Romanowsky stain; peripheral blood smear.
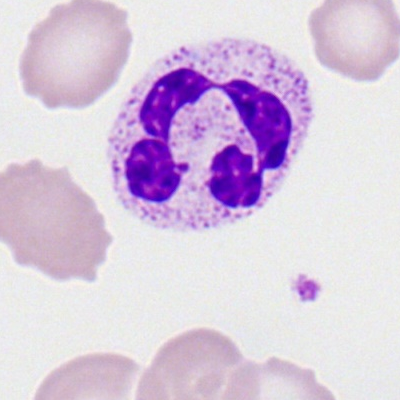
Specimen: peripheral blood film.
Classification: neutrophil (segmented).
Lineage: myeloid.